Peripheral blood film:
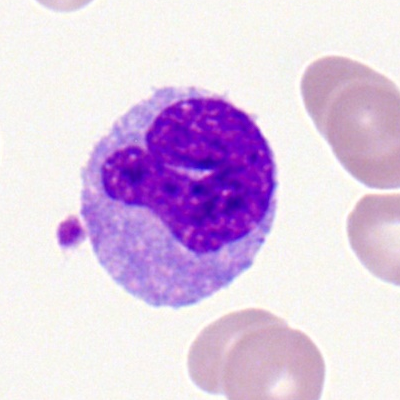Q: What is shown here?
A: Monocyte.